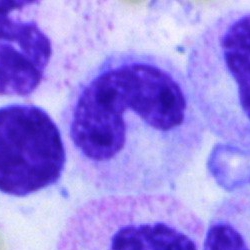 The cell shown is a band-form neutrophil.